Bone marrow smear.
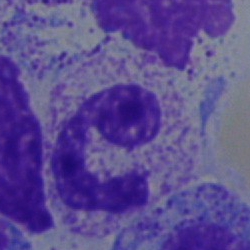Q: What cell is this?
A: Polymorphonuclear neutrophil.